Bone marrow smear: 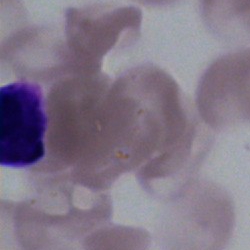
Cell type = artefact.